Bone marrow aspirate smear: 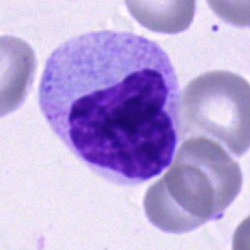

Specimen: bone marrow smear.
Cell type: neutrophil (band).
Lineage: myeloid.